Bone marrow smear: 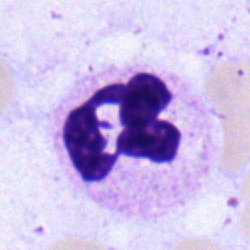
Q: What is shown here?
A: Neutrophil (segmented).